Bone marrow smear; 40× objective, oil immersion; MGG-stained — 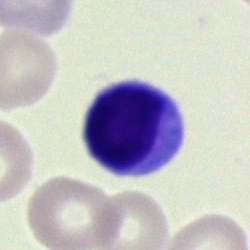
Q: What is the morphological classification of this cell?
A: Lymphocyte.